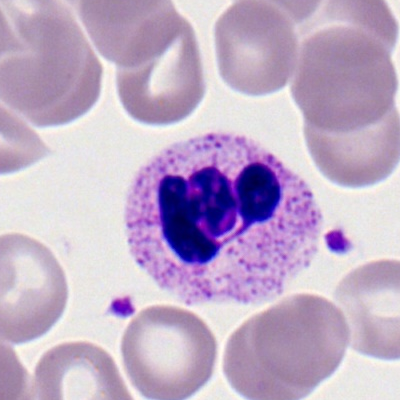Peripheral blood smear showing a segmented neutrophil.